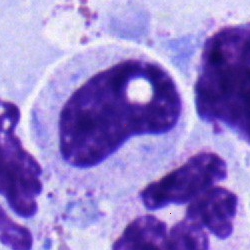

This is a metamyelocyte.